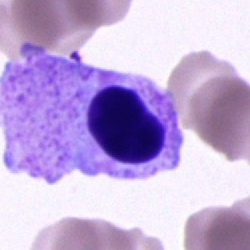
An artifact.